Bone marrow aspirate smear. Image size 250×250. Brightfield microscopy, 40× oil immersion:
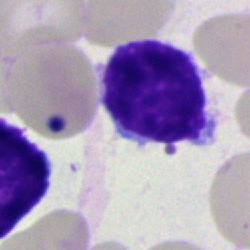 Morphology consistent with a lymphocyte.